Brightfield microscopy, 40× oil immersion; bone marrow smear — 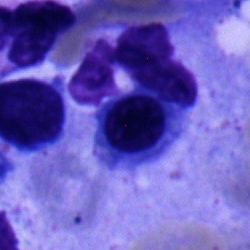

Q: What cell is this?
A: A normoblast.